Bone marrow smear
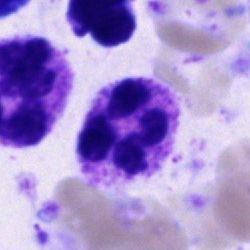
Specimen: bone marrow aspirate smear.
Morphological class: polymorphonuclear neutrophil.
Lineage: myeloid.